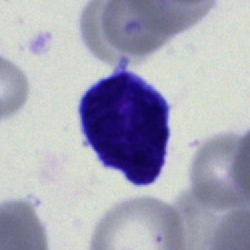 Classification: blast cell.